Brightfield, 40× oil-immersion objective. 250×250. Bone marrow aspirate smear — 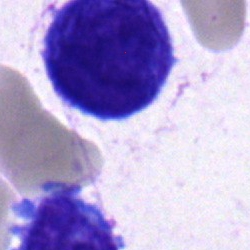

Q: What is the morphological classification of this cell?
A: Blast cell.